MGG-stained. Bone marrow aspirate smear. 250×250 px — 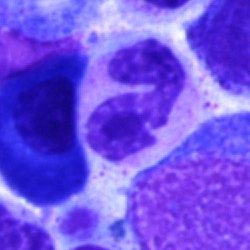The classification is segmented neutrophil.